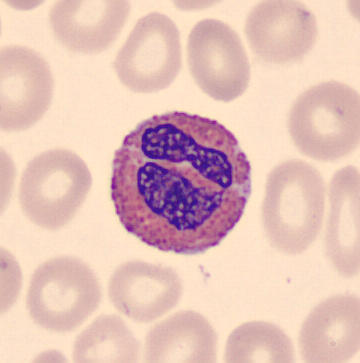 Q: What type of cell is this?
A: An eosinophilic granulocyte.

Preparation: Image size 360×363 · imaged on a CellaVision DM96 analyser · peripheral blood smear.